Peripheral blood smear — 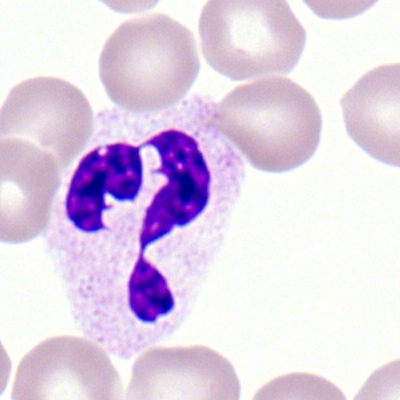 Cell at the center identified as a neutrophil (segmented).